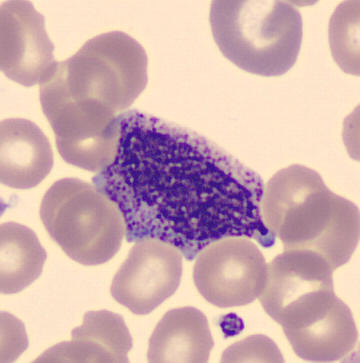

The cell shown is a myelocyte.
Acquisition: CellaVision DM96. Image size 360×363. Peripheral blood smear.